Peripheral blood film: 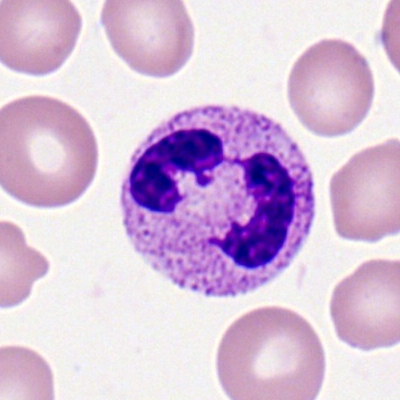 {"cell_type": "neutrophil (segmented)", "lineage": "myeloid"}